Bone marrow aspirate smear: 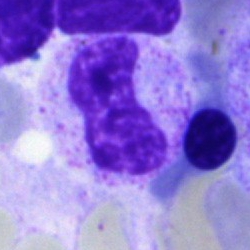Classification = stab cell.